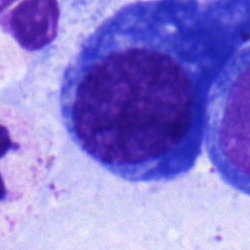

Q: What is the morphological classification of this cell?
A: This is a plasma cell.